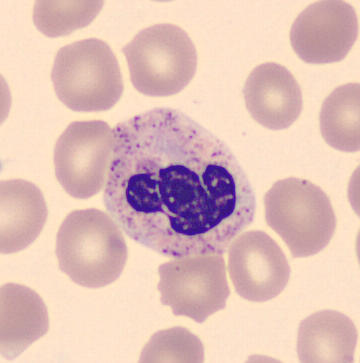Q: What is this?
A: Neutrophil (segmented). Preparation: Peripheral blood film; MGG-stained.